Bone marrow aspirate smear.
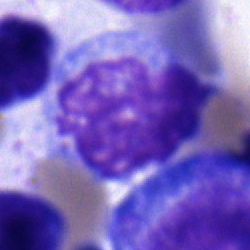Cell — monocyte.